250 by 250 pixels. Bone marrow smear
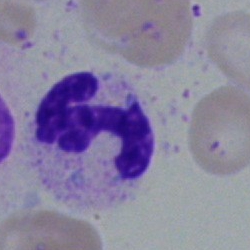This is a segmented neutrophil.